Peripheral blood smear — 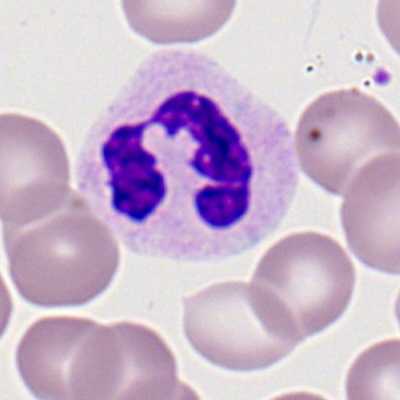 Cell: neutrophil (segmented).